100× objective, oil immersion · Romanowsky stain · peripheral blood film.
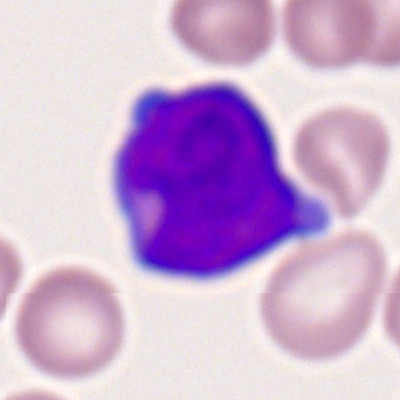

A myeloid blast.